Bone marrow smear: 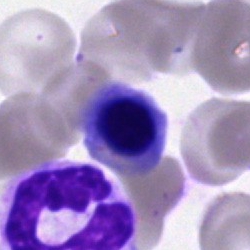 A nucleated red cell.